Bone marrow smear
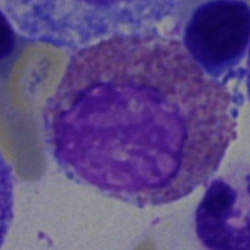
This is an eosinophilic granulocyte.